Peripheral blood film:
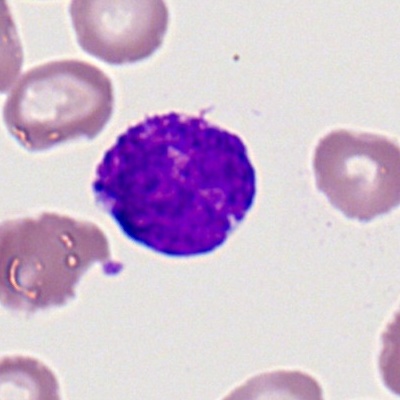

Showing a basophilic granulocyte.